Bone marrow smear; 40× oil immersion.
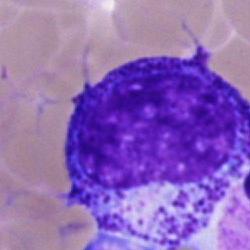

Q: What type of cell is this?
A: Promyelocyte.